Bone marrow aspirate smear — 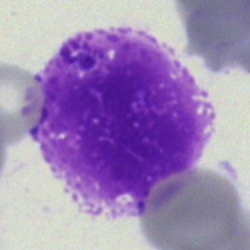
Classification: artifact.